Bone marrow aspirate smear
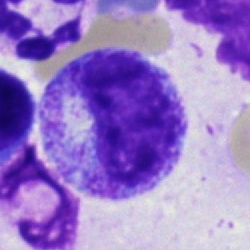Q: What cell is this?
A: This is a myelocyte.